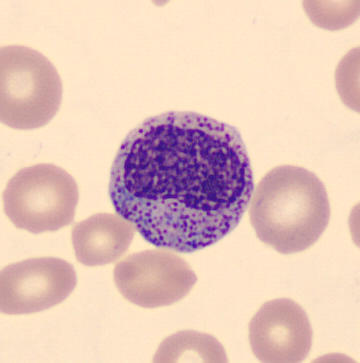Q: Identify the cell.
A: Myelocyte.

Preparation: Peripheral blood film. Automated cell imaging (CellaVision DM96).